Brightfield microscopy, 40× oil immersion; bone marrow smear:
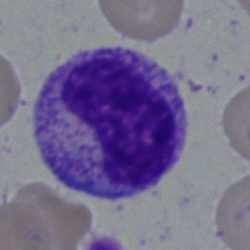
A metamyelocyte.